Bone marrow aspirate smear: 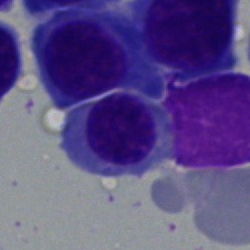

Nucleated red blood cell.